Bone marrow aspirate smear:
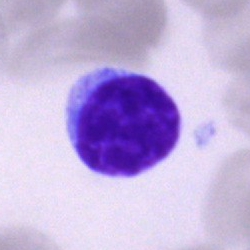Impression → lymphocyte.